Bone marrow smear:
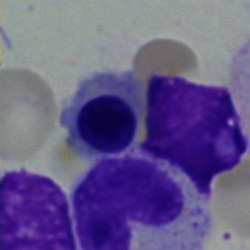Morphological class = nucleated red blood cell.